Bone marrow smear · brightfield microscopy, 40× oil immersion — 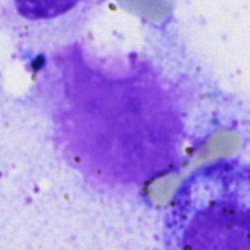

This is an artefact.